Bone marrow aspirate smear — 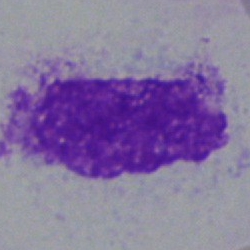
Showing an artefact.